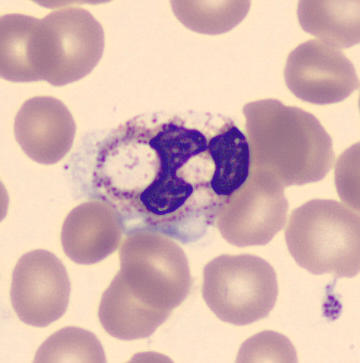Morphological class = polymorphonuclear neutrophil.